Peripheral blood film.
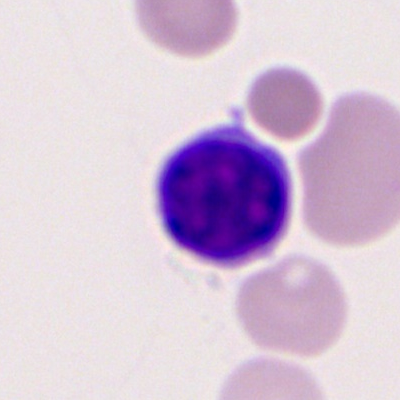 Cell at the center identified as a typical lymphocyte.